Bone marrow aspirate smear. 250×250 px
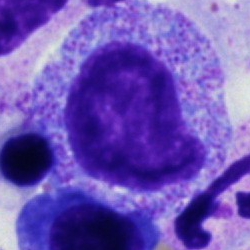Q: What is shown here?
A: Myelocyte.